Bone marrow smear · MGG-stained · field centered on one cell — 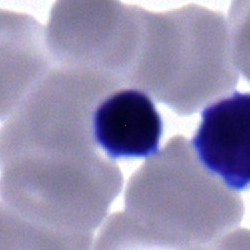 Specimen: bone marrow smear.
Morphological class: lymphocyte.
Lineage: lymphoid.